Peripheral blood smear · Romanowsky-type stain.
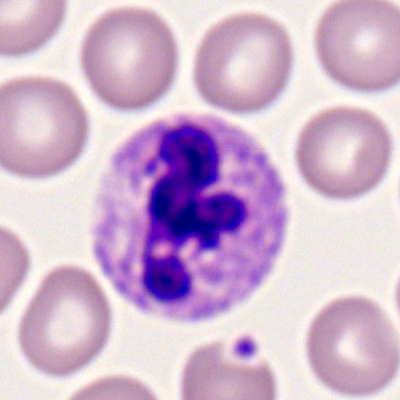
Classification — segmented neutrophil.